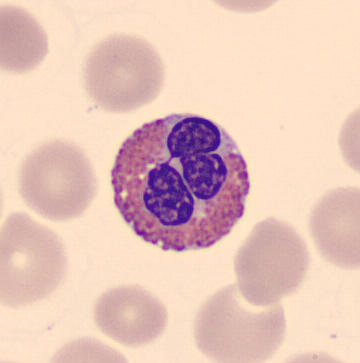

Cell type = eosinophil.